Bone marrow smear: 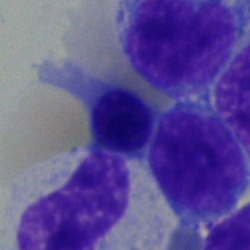
The cell is normoblast.